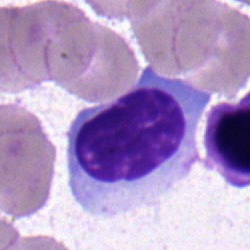
{"cell_type": "lymphocyte", "lineage": "lymphoid"}